Bone marrow aspirate smear: 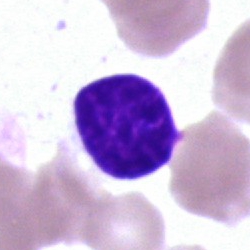
The cell shown is a lymphocyte.